Bone marrow smear. Cropped around one cell:
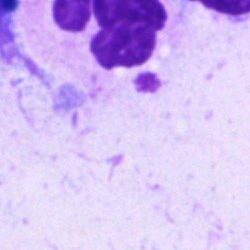 Morphology consistent with an artefact.